Cropped around one cell; brightfield, 40× oil-immersion objective; bone marrow smear:
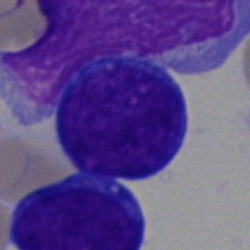 Cell at the center identified as a blast.